Bone marrow smear; single-cell crop.
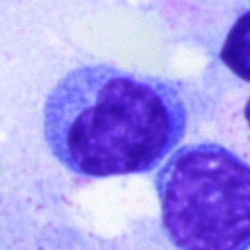

The cell type is lymphocyte.